Bone marrow smear. Brightfield microscopy, 40× oil immersion — 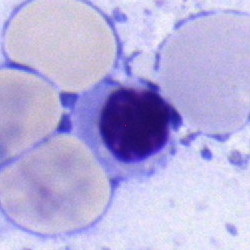

Q: What is the morphological classification of this cell?
A: An erythroblast.